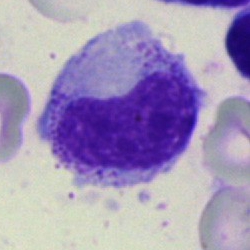Cell at the center identified as a metamyelocyte.